Image size 250×250. Bone marrow smear — 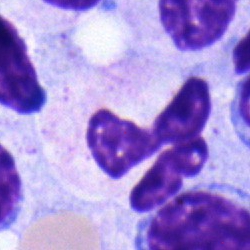Cell at the center identified as a neutrophil (segmented).